Bone marrow aspirate smear · MGG-stained:
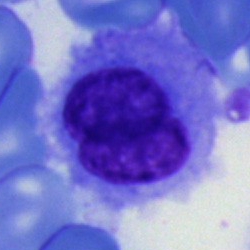Cell type: hairy cell.